Bone marrow aspirate smear.
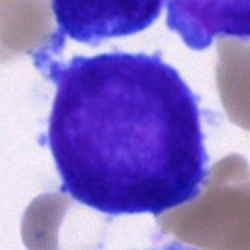 Cell type = proerythroblast.